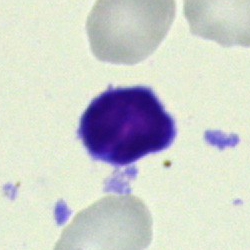

Specimen: bone marrow smear.
Cell: lymphocyte.
Lineage: lymphoid.